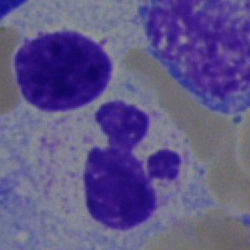
Specimen: bone marrow aspirate smear.
Cell type: segmented neutrophil.